Peripheral blood film. Cropped around one cell:
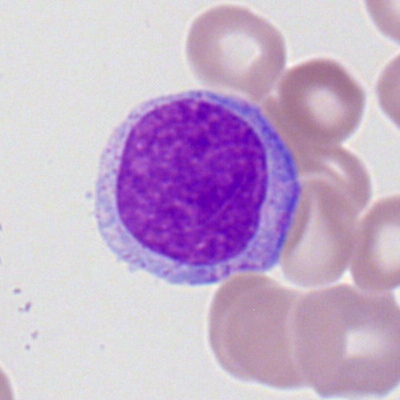Specimen: peripheral blood film.
Classification: myeloblast.
Lineage: myeloid.